Peripheral blood film. Romanowsky-type stain. Cell of interest centered in the field — 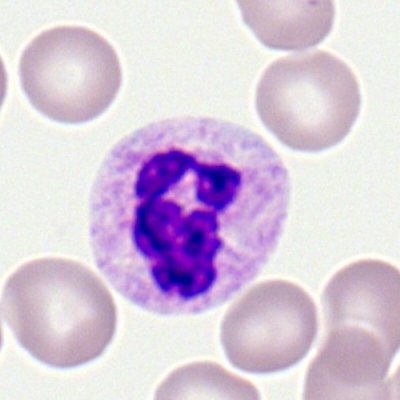Showing a segmented neutrophil.